Bone marrow aspirate smear · image size 250×250 · field centered on one cell — 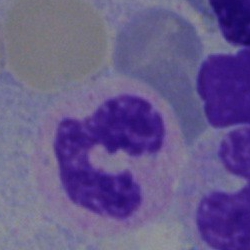 The morphological class is polymorphonuclear neutrophil.